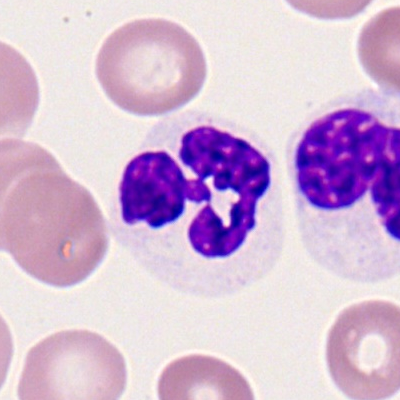

Peripheral blood film, cell at the center — segmented neutrophil.